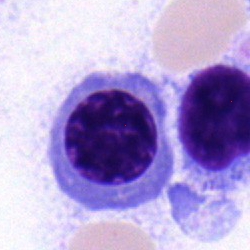
A nucleated red cell.